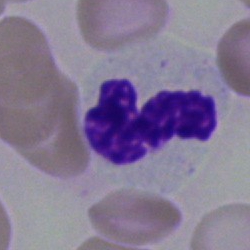Q: Which cell type is shown here?
A: Segmented neutrophil.